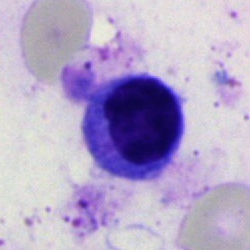

Morphology — segmented neutrophil.